Bone marrow smear — 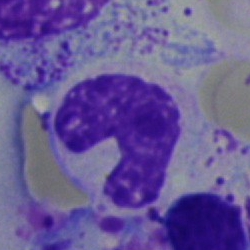

Showing a neutrophil (band).